Bone marrow smear.
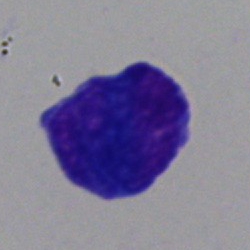 Cell type: artifact.